Bone marrow smear
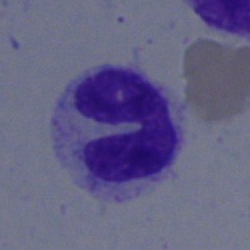
Specimen: bone marrow smear.
Classification: segmented neutrophil.
Lineage: myeloid.